Bone marrow aspirate smear: 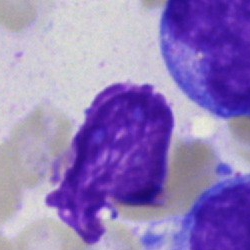Impression — artifact.